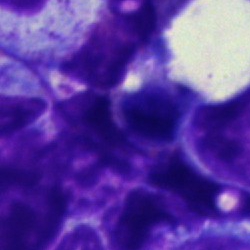

Classification: artifact.